May-Grünwald-Giemsa/Pappenheim stain. Bone marrow smear
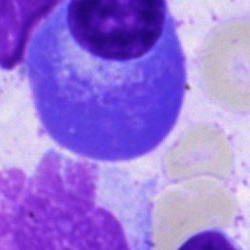 Specimen: bone marrow aspirate smear.
Cell type: plasma cell.
Lineage: lymphoid.